Single-cell crop; bone marrow smear: 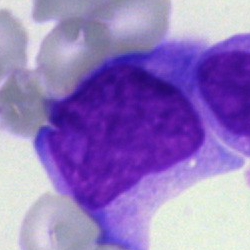 Cell at the center identified as a blast.